Bone marrow aspirate smear · image size 250×250
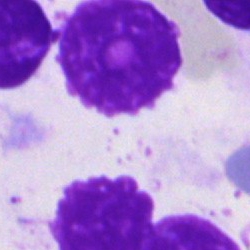 Showing an artefact.